Cell of interest centered in the field. Bone marrow aspirate smear
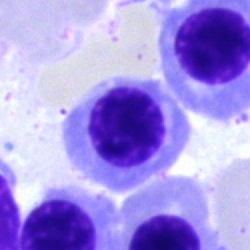

{"cell_type": "erythroblast", "lineage": "erythroid"}